Bone marrow smear
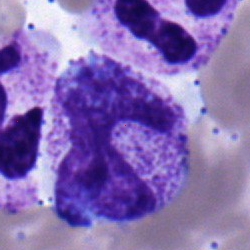Specimen: bone marrow smear.
Cell type: neutrophil (band).
Lineage: myeloid.